Bone marrow smear
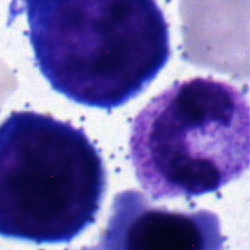Morphological class = band neutrophil.